Bone marrow smear.
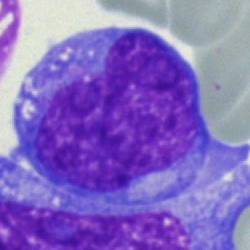
This is a blast.